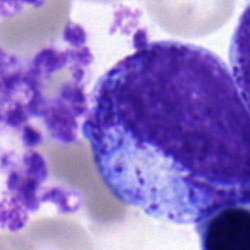
Cell — progranulocyte.